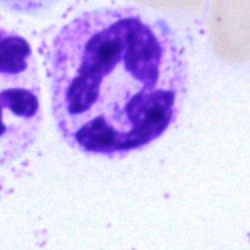 Impression → neutrophil (segmented).